Bone marrow smear — 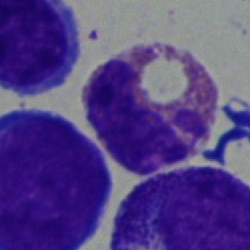

Showing an eosinophilic granulocyte.